Bone marrow aspirate smear
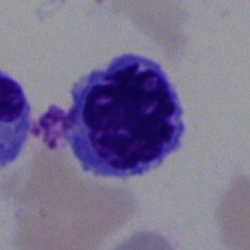Showing a normoblast.